Bone marrow smear · 250×250
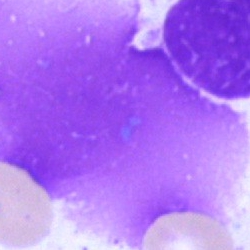 Specimen: bone marrow aspirate smear.
Cell: artifact.